Bone marrow aspirate smear: 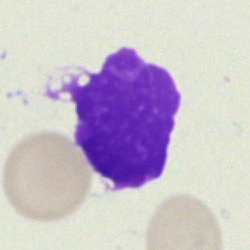 The classification is artifact.